40× objective, oil immersion; bone marrow smear; image size 250×250:
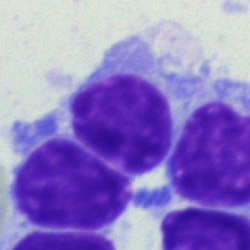
This is a lymphocyte.